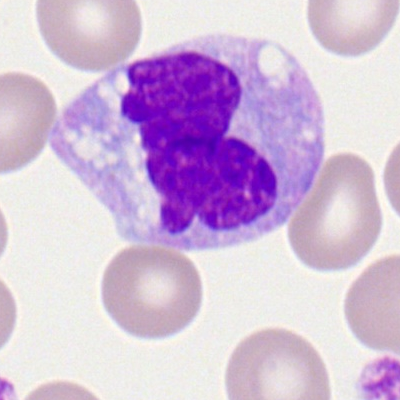The classification is monocyte.